Bone marrow aspirate smear.
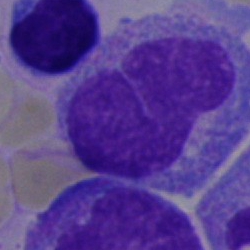
Morphological class = monocyte.